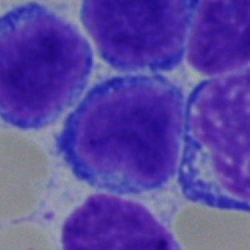

Single-cell crop from a bone marrow smear: lymphocyte.